Bone marrow smear: 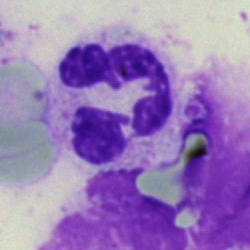 Morphological class = polymorphonuclear neutrophil.